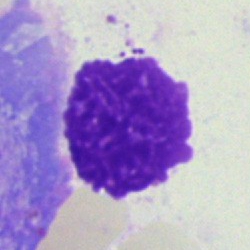Bone marrow aspirate smear, cell at the center — artifact.